Bone marrow aspirate smear.
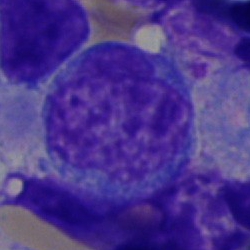
Morphology → blast.